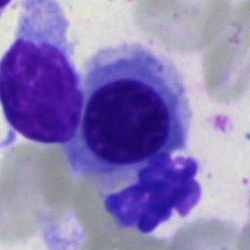 {"cell_type": "erythroblast"}